Peripheral blood film: 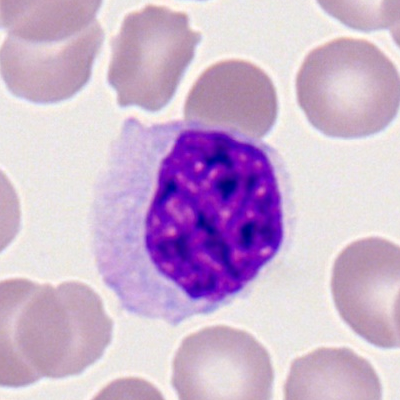{"cell_type": "typical lymphocyte", "lineage": "lymphoid"}